Bone marrow smear. Image size 250×250.
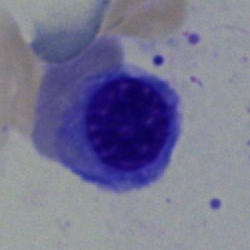

{"cell_type": "nucleated red blood cell", "lineage": "erythroid"}